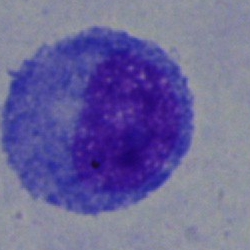

Q: What is the morphological classification of this cell?
A: It is a progranulocyte.